250×250 px; bone marrow aspirate smear; May-Grünwald-Giemsa/Pappenheim stain
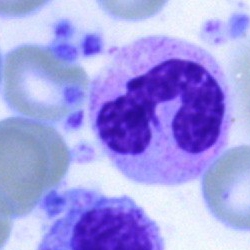Specimen: bone marrow smear.
Cell type: segmented neutrophil.